Bone marrow smear:
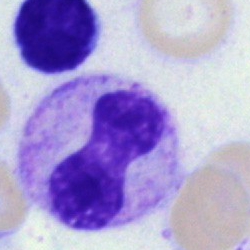
The cell shown is a band-form neutrophil.